Bone marrow smear
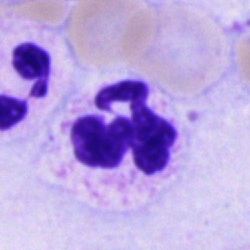
Q: Identify the cell.
A: A neutrophil (segmented).